Bone marrow smear: 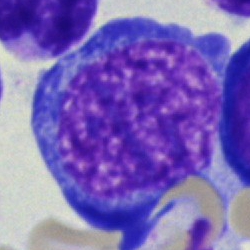A basophil.